Single-cell crop. Bone marrow smear — 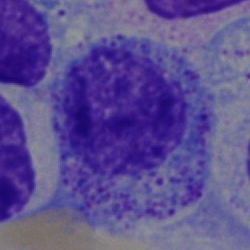

{"cell_type": "myelocyte"}